Bone marrow aspirate smear.
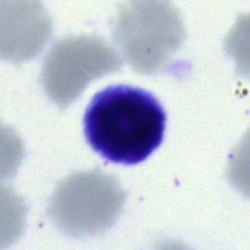

Morphological class — lymphocyte.